Bone marrow smear; field centered on one cell
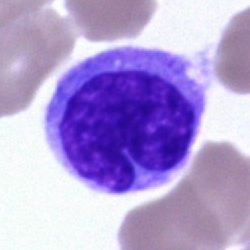

This is a monocyte.